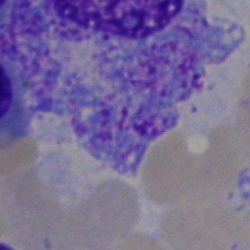Morphological class — artifact.